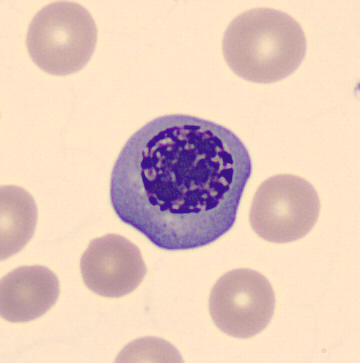Morphology consistent with a normoblast.